Bone marrow smear — 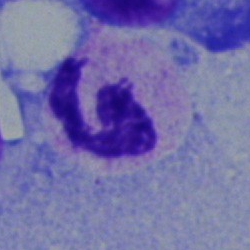 Q: Identify the cell.
A: It is a segmented neutrophil.